Bone marrow smear:
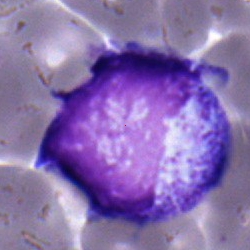 This is a metamyelocyte.